Peripheral blood smear. Romanowsky-type stain. Cropped around one cell
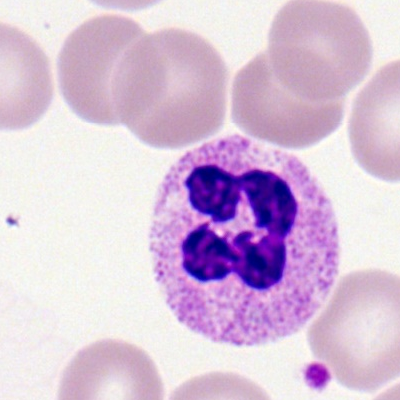

Q: What is the morphological classification of this cell?
A: A neutrophil (segmented).